Bone marrow smear:
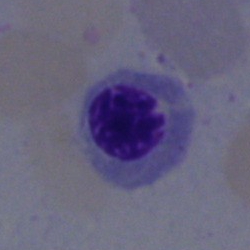A nucleated red cell.